Bone marrow smear
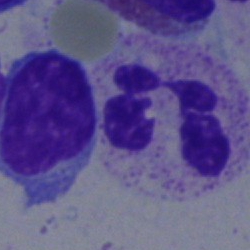

Classification — polymorphonuclear neutrophil.